Bone marrow smear
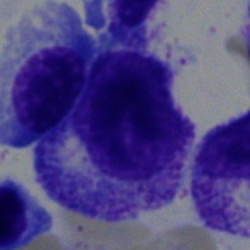{"cell_type": "myelocyte"}